Image size 250×250; bone marrow smear; MGG-stained.
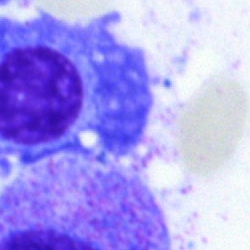

Showing a plasma cell.